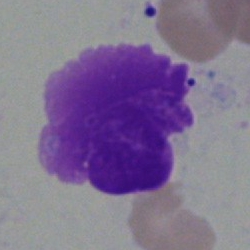

Artifact.